Field centered on one cell; bone marrow aspirate smear
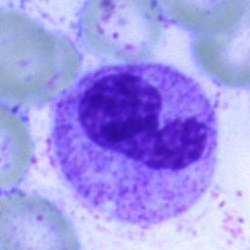Specimen: bone marrow smear.
Cell type: neutrophil (band).
Lineage: myeloid.